Bone marrow aspirate smear · 250×250 px · 40× objective, oil immersion:
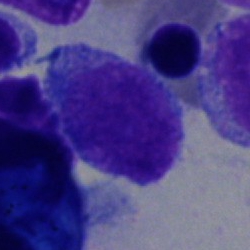Cell at the center identified as a blast.